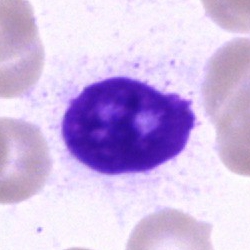
Single-cell crop from a bone marrow smear: artifact.